Bone marrow aspirate smear:
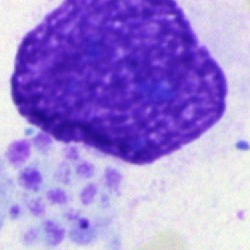 The morphological class is artifact.